Bone marrow smear · cell of interest centered in the field
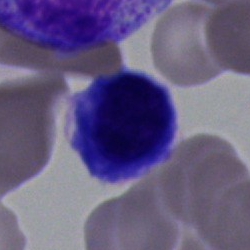 Specimen: bone marrow smear.
Classification: lymphocyte.